Bone marrow aspirate smear · May-Grünwald-Giemsa/Pappenheim stain:
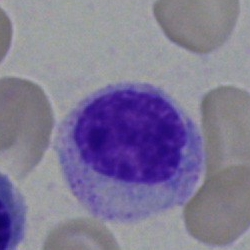Cell type = lymphocyte.